MGG-stained; bone marrow aspirate smear
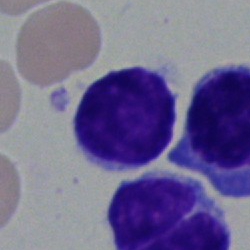
Cell at the center identified as a lymphocyte.